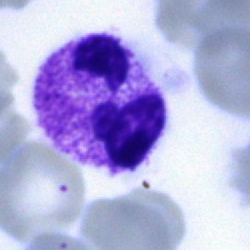

Cell type: polymorphonuclear neutrophil.